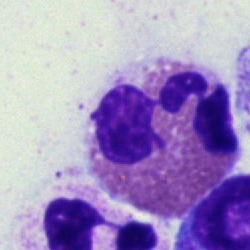 {"cell_type": "eosinophil", "lineage": "myeloid"}